Bone marrow smear — 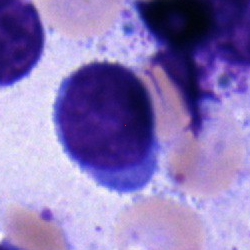
Q: Which cell type is shown here?
A: It is a lymphocyte.